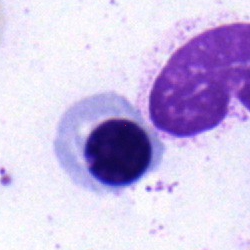 The cell is erythroblast.